May-Grünwald-Giemsa stain; bone marrow smear — 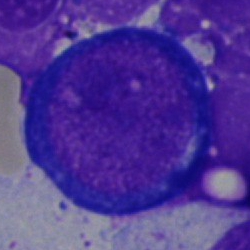

Classification — proerythroblast.